May-Grünwald-Giemsa stain · bone marrow smear.
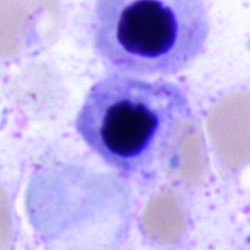

Morphological class: nucleated red blood cell.